250×250 · bone marrow smear.
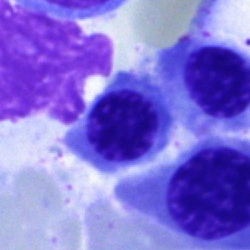Cell type — nucleated red cell.